40× objective, oil immersion; bone marrow aspirate smear
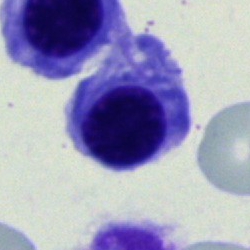

Cell type: nucleated red blood cell.